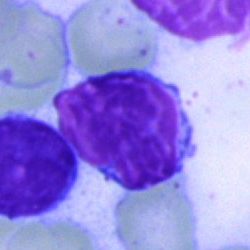
Morphology — lymphocyte.